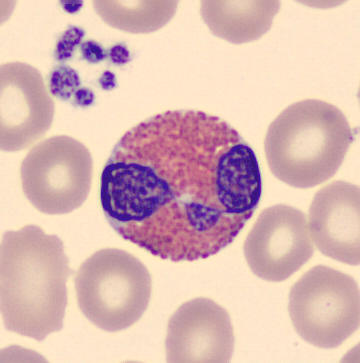
Specimen: peripheral blood film.
Cell: eosinophil.